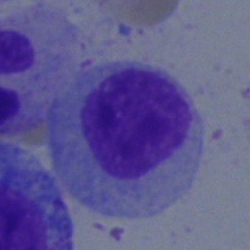 Bone marrow aspirate smear, cell at the center — myelocyte.